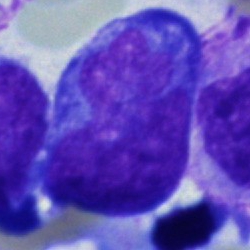Morphological class: blast.